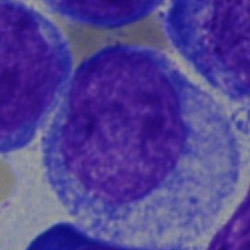Impression — progranulocyte.